250×250 px · bone marrow aspirate smear — 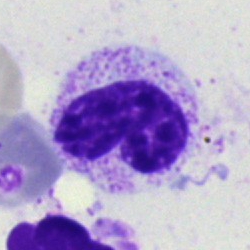 Band-form neutrophil.